Bone marrow aspirate smear. Cropped around one cell. Pappenheim-stained.
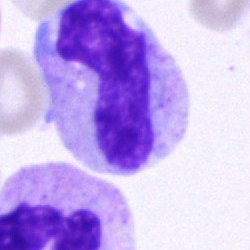 Q: What type of cell is this?
A: Band-form neutrophil.